Bone marrow smear
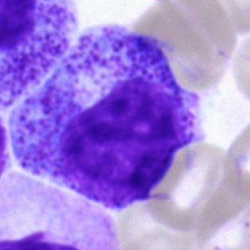
{"cell_type": "progranulocyte"}